Bone marrow aspirate smear.
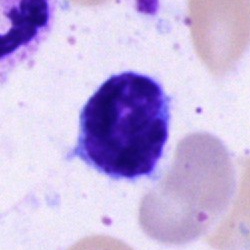 The cell shown is a lymphocyte.